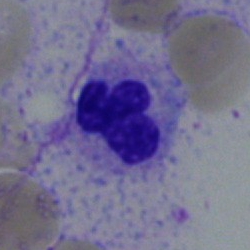 A segmented neutrophil on a bone marrow smear.